40× objective, oil immersion; bone marrow smear; single-cell crop
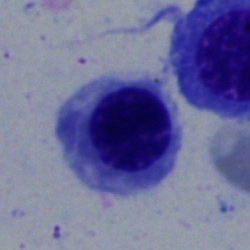
The cell shown is an erythroblast.